Bone marrow aspirate smear
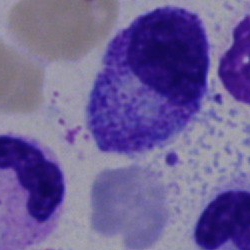Morphological class: myelocyte.